Bone marrow smear: 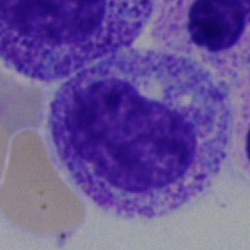
Cell — metamyelocyte.